400 by 400 pixels. Peripheral blood smear:
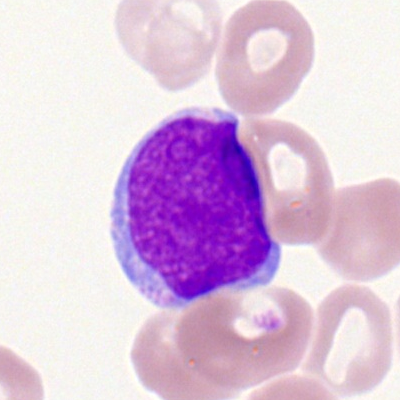
This is a myeloid blast.